Cell of interest centered in the field. Bone marrow aspirate smear. 250 by 250 pixels: 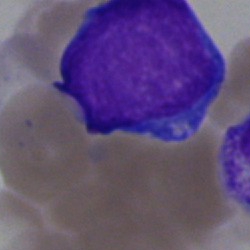 Cell — blast.